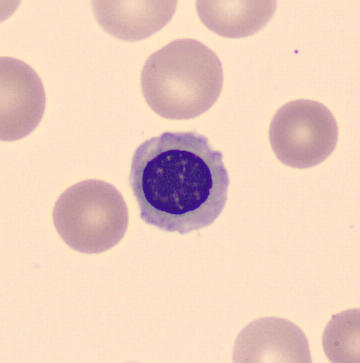Peripheral blood smear.
A nucleated red cell.